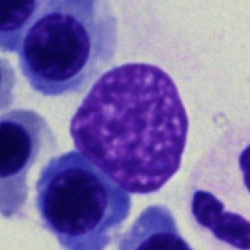 Cell type — artefact.